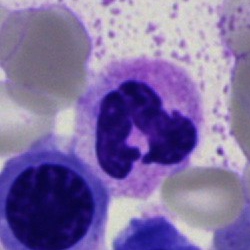

A neutrophil (segmented) on a bone marrow smear.